Bone marrow aspirate smear. Cropped around one cell.
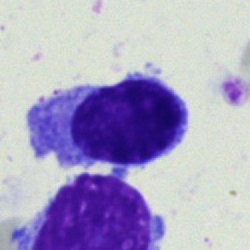 {"cell_type": "lymphocyte"}